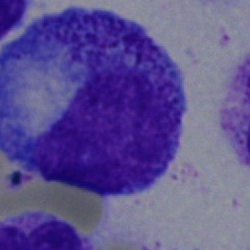Cell at the center identified as a promyelocyte.